40× objective, oil immersion; bone marrow smear
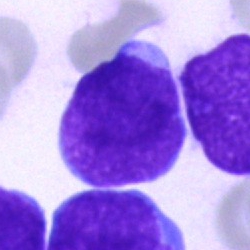Cell at the center identified as a blast.